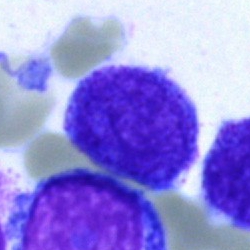Q: Identify the cell.
A: Blast cell.